Bone marrow aspirate smear: 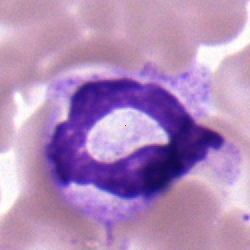

The classification is polymorphonuclear neutrophil.